40× oil immersion; bone marrow smear; field centered on one cell
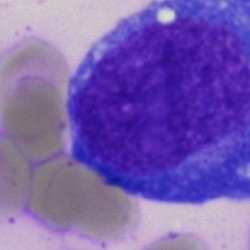

Q: Which cell type is shown here?
A: Blast.